Bone marrow smear; field centered on one cell: 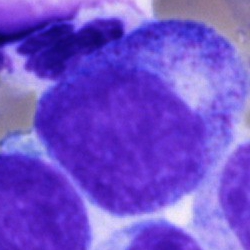Cell type = promyelocyte.